Bone marrow aspirate smear
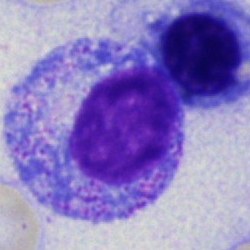

Specimen: bone marrow smear.
Cell: progranulocyte.
Lineage: myeloid.